Bone marrow smear — 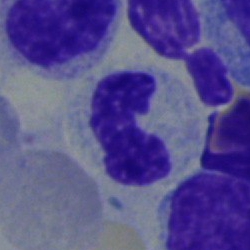
This is a band neutrophil.